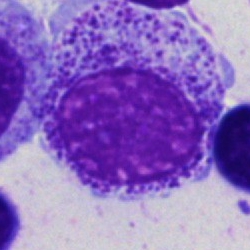
Cell type — promyelocyte.